250 by 250 pixels; bone marrow smear; 40× objective, oil immersion
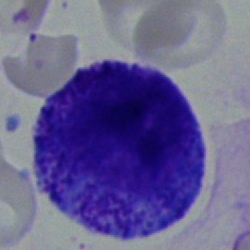Cell — progranulocyte.